Bone marrow smear:
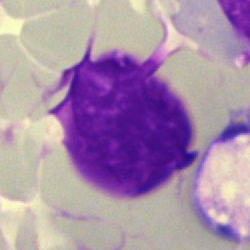Cell — artifact.